Romanowsky stain. Peripheral blood smear. 400 by 400 pixels: 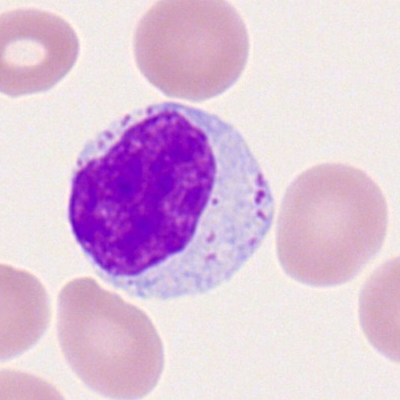

This is a lymphocyte.